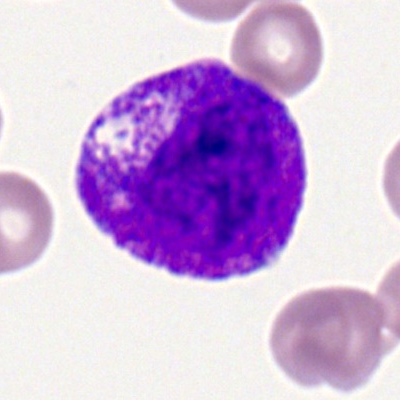

The morphological class is progranulocyte.